Bone marrow smear; single-cell crop
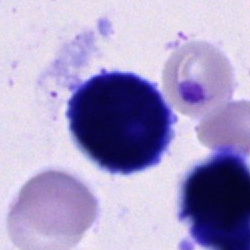
Morphology → unidentifiable cell.